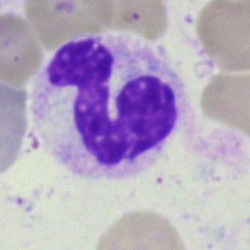
Morphology consistent with a segmented neutrophil.